MGG-stained · bone marrow smear:
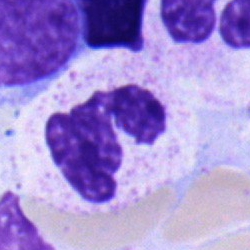
Cell = polymorphonuclear neutrophil.